400×400; peripheral blood film: 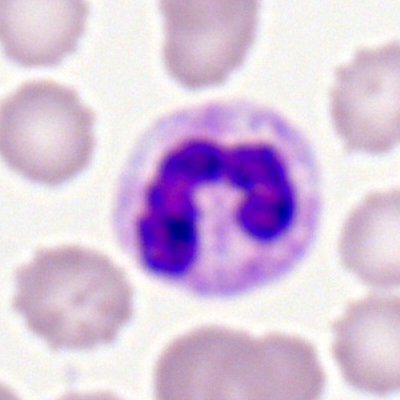Cell at the center identified as a neutrophil (segmented).